Bone marrow aspirate smear: 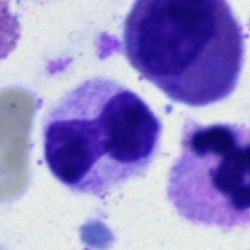
The classification is neutrophil (band).